Bone marrow smear:
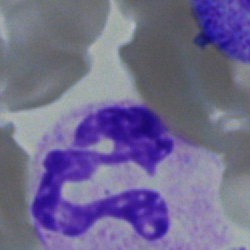
Morphological class = neutrophil (segmented).